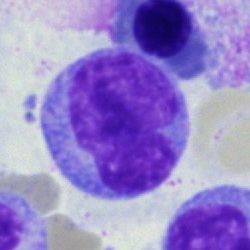Impression — monocyte.